Cell of interest centered in the field; 40× oil immersion; bone marrow aspirate smear.
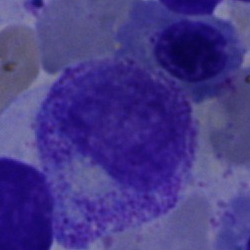

Morphological class: metamyelocyte.